Pappenheim-stained · bone marrow smear · 250 by 250 pixels.
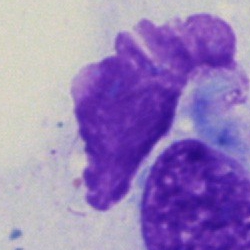Showing an artifact.